Bone marrow smear.
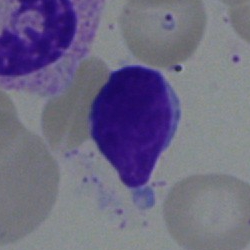
Q: What is the morphological classification of this cell?
A: A lymphocyte.